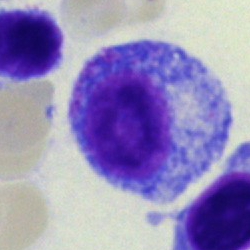Specimen: bone marrow smear.
Cell type: promyelocyte.
Lineage: myeloid.